Image size 250×250. Pappenheim-stained. Bone marrow aspirate smear — 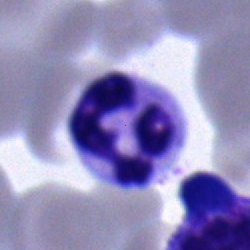Classification — neutrophil (segmented).